Bone marrow smear. 40× objective, oil immersion. 250×250 px.
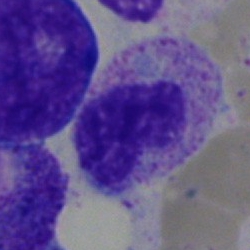 Morphology consistent with a metamyelocyte.